Bone marrow smear
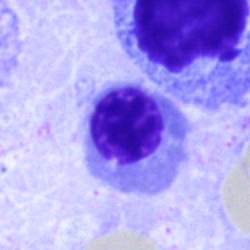Showing a nucleated red cell.